Bone marrow aspirate smear
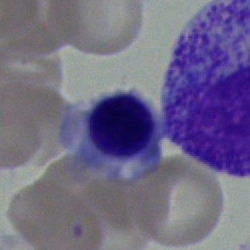

Cell type = nucleated red cell.